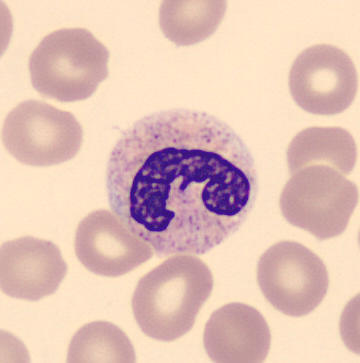

Specimen: peripheral blood film.
Cell: segmented neutrophil.
Lineage: myeloid.
Image: Field centered on one cell.